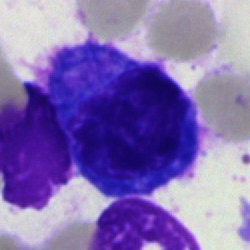

Specimen: bone marrow smear.
Classification: plasma cell.
Lineage: lymphoid.